Bone marrow smear
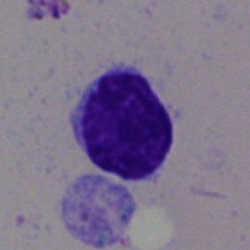
Q: Identify the cell.
A: This is a lymphocyte.